May-Grünwald-Giemsa stain; bone marrow aspirate smear
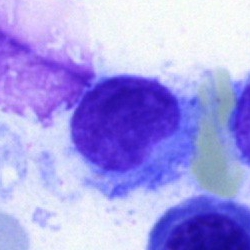 Morphological class = lymphocyte.